MGG-stained; image size 250×250; bone marrow aspirate smear:
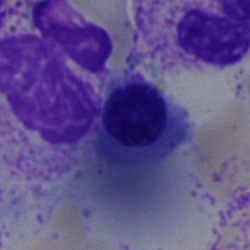

Nucleated red blood cell.